40× oil immersion. Bone marrow aspirate smear
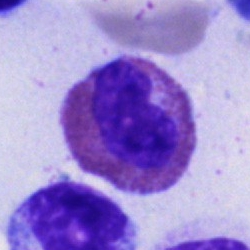 Q: What is shown here?
A: An eosinophilic granulocyte.